May-Grünwald-Giemsa/Pappenheim stain · bone marrow smear
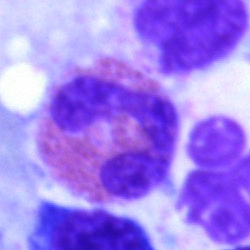
Morphology — eosinophilic granulocyte.